Bone marrow smear — 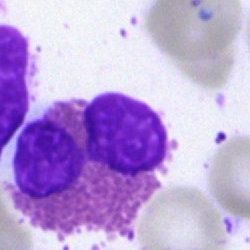Specimen: bone marrow smear.
Morphological class: eosinophil.